Bone marrow smear — 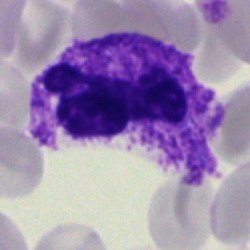 Classification = segmented neutrophil.